250 by 250 pixels; bone marrow smear — 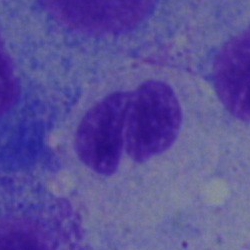

Morphology — band neutrophil.